Bone marrow smear
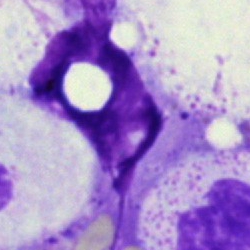Cell — artifact.